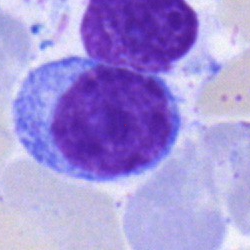
Q: What type of cell is this?
A: This is a lymphocyte.